Bone marrow smear: 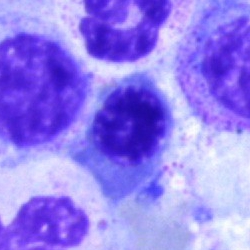

Morphological class: nucleated red blood cell.